Cropped around one cell · bone marrow aspirate smear:
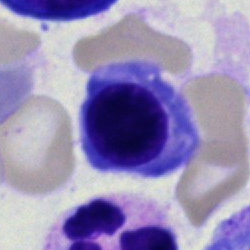This is a nucleated red blood cell.